Cropped around one cell. Brightfield microscopy, 40× oil immersion. Bone marrow smear
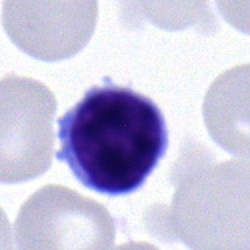Q: Identify the cell.
A: Lymphocyte.